40× oil immersion. Bone marrow smear:
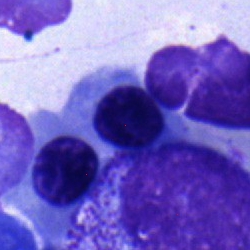

Specimen: bone marrow aspirate smear.
Cell type: erythroblast.
Lineage: erythroid.